Cropped around one cell. 40× oil immersion. Bone marrow aspirate smear
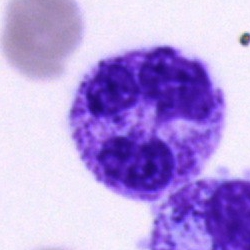Classification: polymorphonuclear neutrophil.